Image size 250×250. Bone marrow aspirate smear — 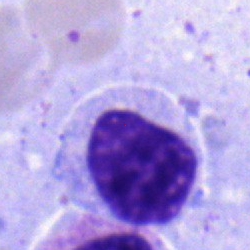Specimen: bone marrow smear.
Morphological class: myelocyte.